Bone marrow smear.
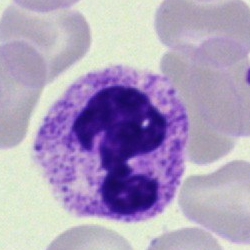
Cell at the center identified as a neutrophil (segmented).